MGG-stained. Bone marrow smear — 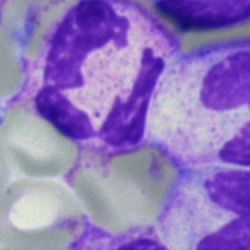Morphological class = neutrophil (segmented).